Bone marrow smear · 250×250
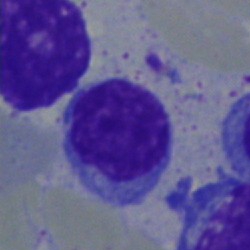Specimen: bone marrow aspirate smear.
Cell: lymphocyte.
Lineage: lymphoid.